Bone marrow smear.
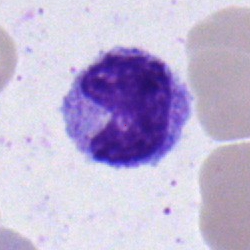 Classification = metamyelocyte.